Cell of interest centered in the field. Bone marrow smear
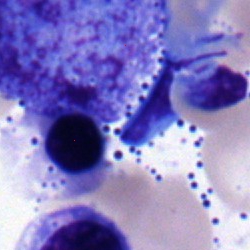 Cell: myelocyte.